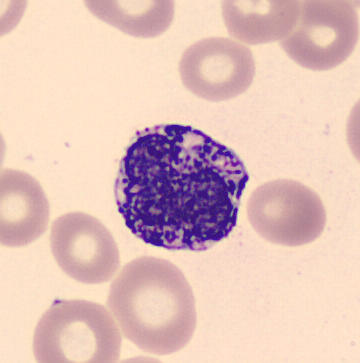

Cell type: basophilic granulocyte.
Peripheral blood smear · MGG stain · field centered on one cell.